MGG-stained; cell of interest centered in the field; bone marrow aspirate smear:
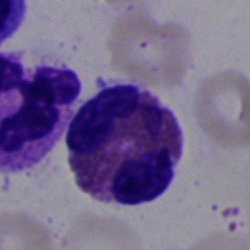This is an eosinophil.